Bone marrow smear: 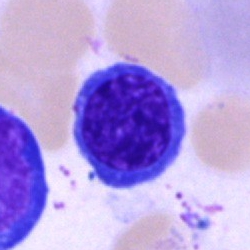

Impression — erythroblast.